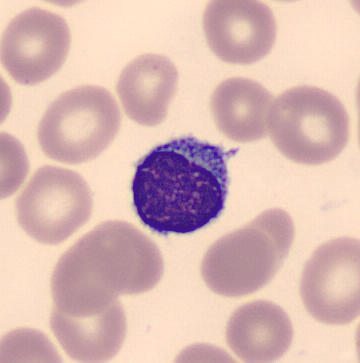Q: What type of cell is this?
A: This is a lymphocyte. Preparation: Peripheral blood smear.